250 by 250 pixels. Bone marrow aspirate smear. Single-cell crop.
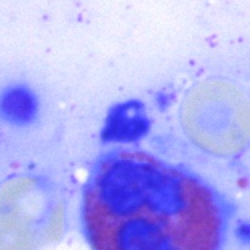Morphological class: eosinophil.